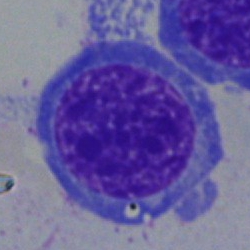Specimen: bone marrow smear.
Classification: erythroblast.
Lineage: erythroid.